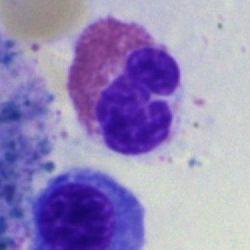

Cell at the center identified as an eosinophil.